40× objective, oil immersion. Bone marrow aspirate smear
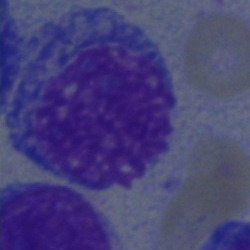
Q: What cell is this?
A: Blast.